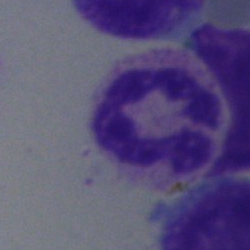
Specimen: bone marrow aspirate smear.
Morphological class: neutrophil (segmented).
Lineage: myeloid.